May-Grünwald-Giemsa/Pappenheim stain; 250×250; bone marrow smear:
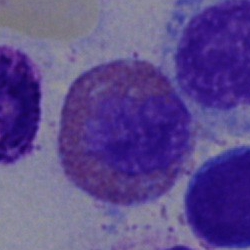 Q: What cell is this?
A: It is an eosinophil.